Bone marrow aspirate smear
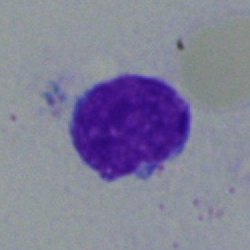 {"cell_type": "blast"}